Bone marrow aspirate smear; MGG-stained; brightfield, 40× oil-immersion objective:
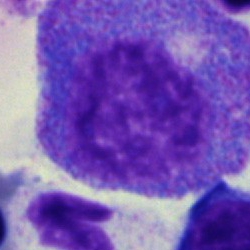Morphology consistent with a promyelocyte.